Bone marrow smear · cell of interest centered in the field
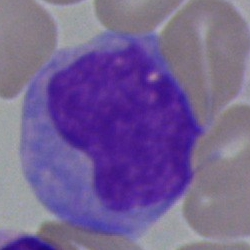 The classification is monocyte.